Bone marrow aspirate smear · 250 by 250 pixels · cell of interest centered in the field — 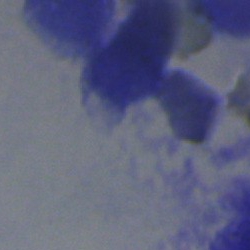
Cell at the center identified as an artefact.